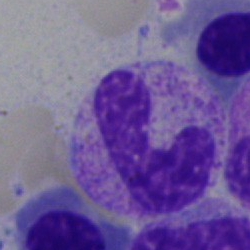Neutrophil (band).